40× oil immersion · bone marrow aspirate smear: 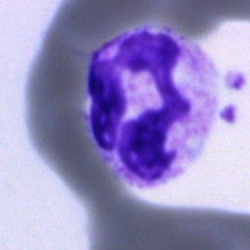The cell is polymorphonuclear neutrophil.